Bone marrow smear · May-Grünwald-Giemsa/Pappenheim stain: 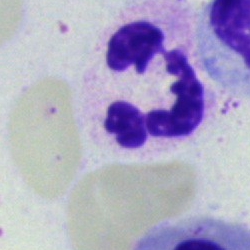

The cell shown is a polymorphonuclear neutrophil.